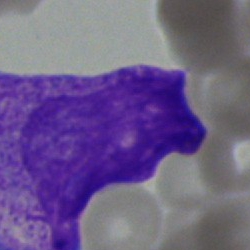
Cell type — blast.